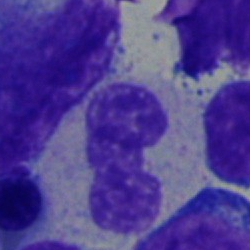Cell type = band neutrophil.